Single-cell crop · bone marrow aspirate smear:
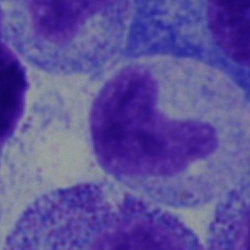 The cell shown is a band neutrophil.